Bone marrow aspirate smear — 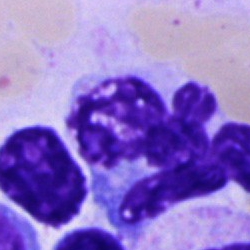 The cell shown is an artifact.